Pappenheim-stained. Bone marrow smear. 250 by 250 pixels — 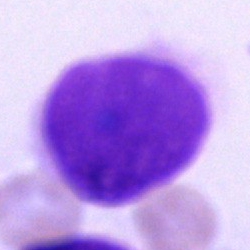

Q: What is shown here?
A: This is an artefact.